Bone marrow aspirate smear; field centered on one cell — 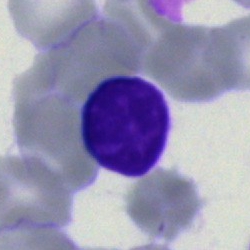Morphology consistent with a lymphocyte.